250×250; bone marrow smear — 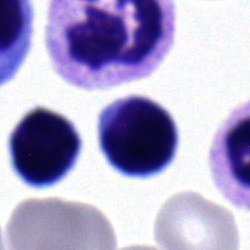

The cell type is lymphocyte.